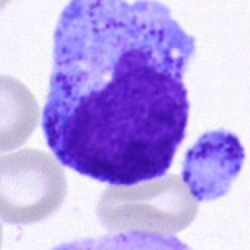 A promyelocyte.